250×250 px. Bone marrow smear: 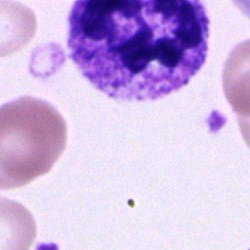Polymorphonuclear neutrophil.